Pappenheim-stained. 250×250 px. Bone marrow aspirate smear — 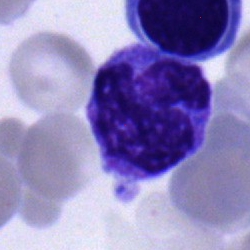Cell at the center identified as a monocyte.